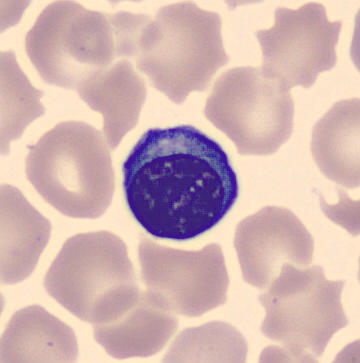
Nucleated red blood cell.
Image: Peripheral blood film.